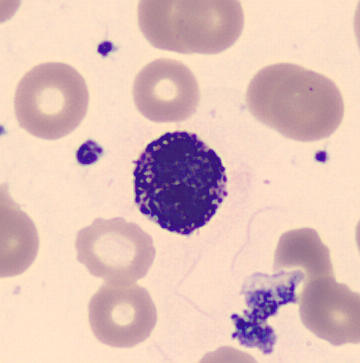Specimen: peripheral blood film.
Cell: basophil.
Lineage: myeloid.